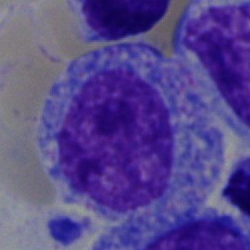 A progranulocyte on a bone marrow smear.